May-Grünwald-Giemsa/Pappenheim stain; 250×250 px; bone marrow smear — 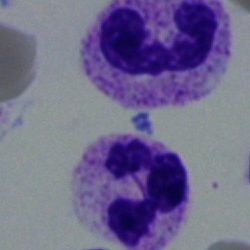

{"cell_type": "polymorphonuclear neutrophil"}